Bone marrow aspirate smear — 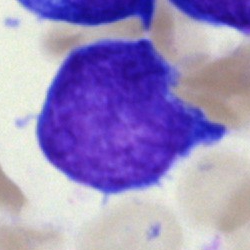
Cell: blast cell.